Bone marrow smear — 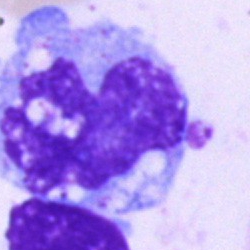
Cell at the center identified as a monocyte.